Bone marrow smear — 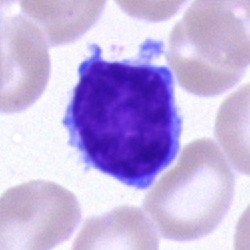 Lymphocyte.